Peripheral blood smear.
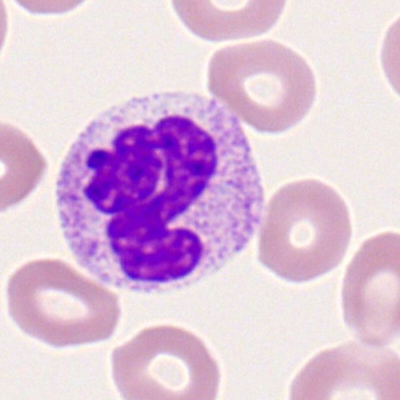Morphology → neutrophil (segmented).